Bone marrow aspirate smear; image size 250×250: 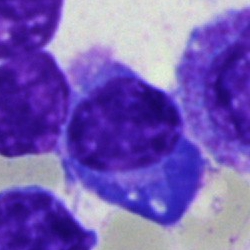

Impression → plasmacyte.